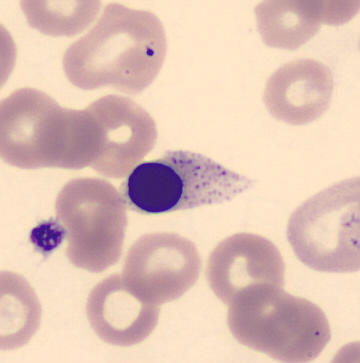
Erythroblast.
Acquisition: Imaged on a CellaVision DM96 analyser. 360×363 px. Peripheral blood smear.